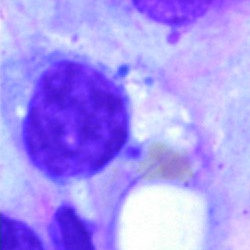The classification is lymphocyte.